Bone marrow aspirate smear — 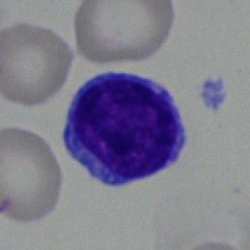Cell type: lymphocyte.